Bone marrow aspirate smear — 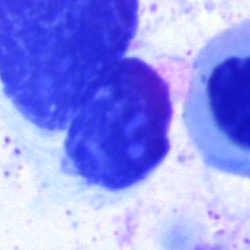
An artefact.